40× objective, oil immersion. Bone marrow smear — 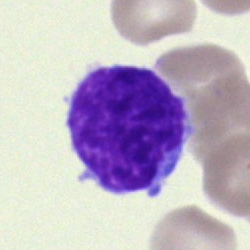Morphology consistent with a lymphocyte.